Field centered on one cell. Bone marrow smear — 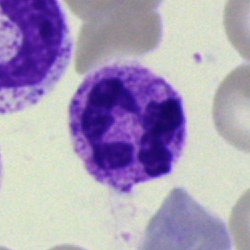
Morphology — segmented neutrophil.